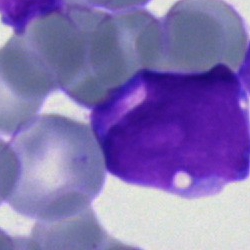Specimen: bone marrow smear.
Cell: blast.